Bone marrow smear. May-Grünwald-Giemsa/Pappenheim stain — 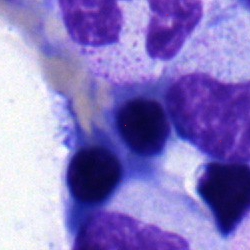Cell at the center identified as an erythroblast.